Bone marrow aspirate smear.
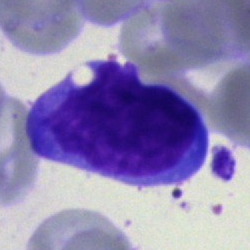

This is a blast.